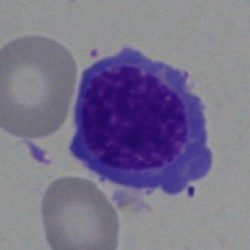 Morphological class — nucleated red blood cell.